Bone marrow smear · single-cell crop
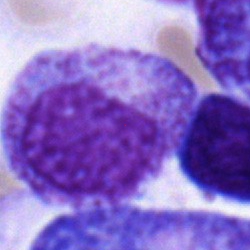 Morphology → myelocyte.